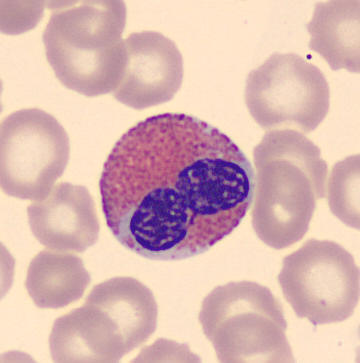
Q: What is the morphological classification of this cell?
A: An eosinophilic granulocyte.
May-Grünwald-Giemsa-stained · peripheral blood smear.